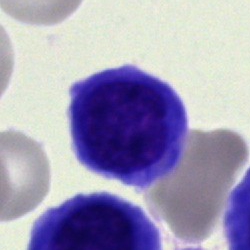Morphology — erythroblast.